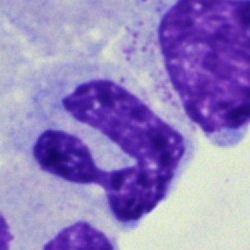
Q: Which cell type is shown here?
A: Polymorphonuclear neutrophil.